Bone marrow aspirate smear:
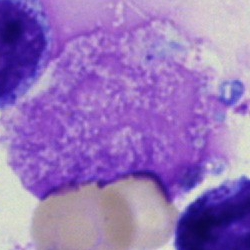

Specimen: bone marrow aspirate smear.
Cell type: artifact.